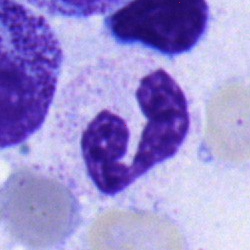
Cell type = segmented neutrophil.